Bone marrow smear.
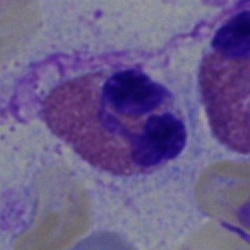

Q: What type of cell is this?
A: It is an eosinophil.